Bone marrow smear · 250 by 250 pixels — 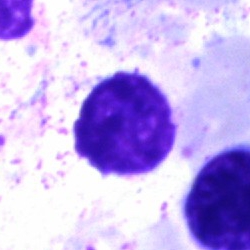Specimen: bone marrow smear.
Cell: artefact.